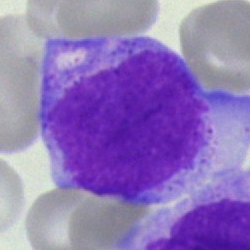Impression → blast.